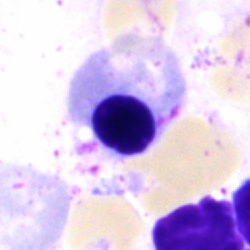 {"cell_type": "nucleated red cell", "lineage": "erythroid"}